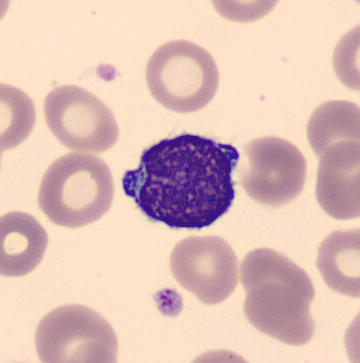

Acquisition: Peripheral blood smear.

The cell type is lymphocyte.